Bone marrow aspirate smear: 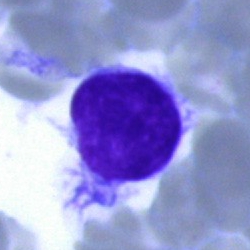Lymphocyte.